May-Grünwald-Giemsa/Pappenheim stain; bone marrow aspirate smear — 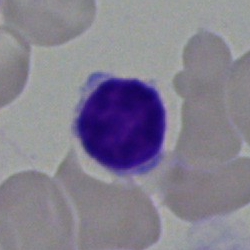 {"cell_type": "lymphocyte", "lineage": "lymphoid"}